Bone marrow aspirate smear; cropped around one cell
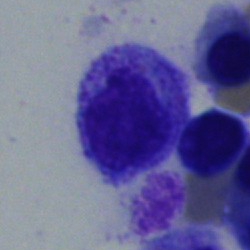
Myelocyte.